Bone marrow smear — 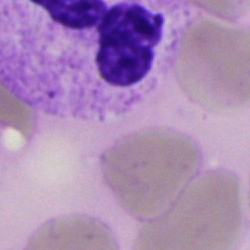

Q: What is shown here?
A: It is an artifact.